Peripheral blood smear
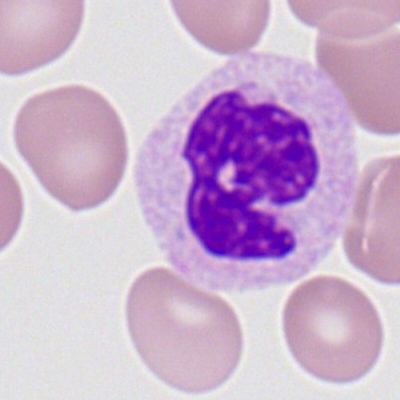
Q: What is shown here?
A: Neutrophil (segmented).